Bone marrow smear:
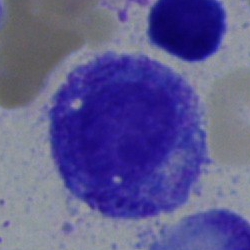 Cell type = myelocyte.